Bone marrow aspirate smear; 40× objective, oil immersion
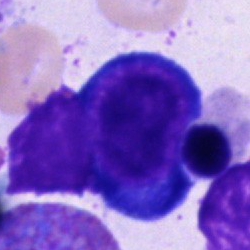Morphology consistent with a pronormoblast.